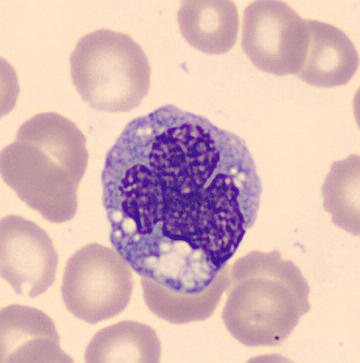Image: Peripheral blood film.

The cell shown is a monocyte.